Bone marrow aspirate smear: 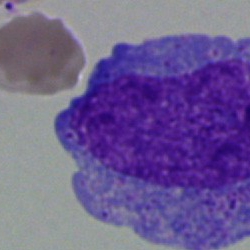 Specimen: bone marrow smear.
Cell type: promyelocyte.
Lineage: myeloid.